360×363 · peripheral blood film — 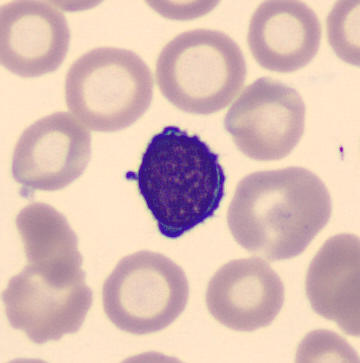 Identified as a lymphocyte.